Bone marrow aspirate smear — 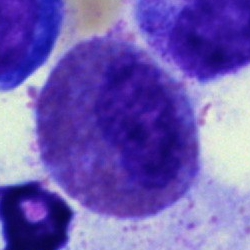 Showing an eosinophilic granulocyte.